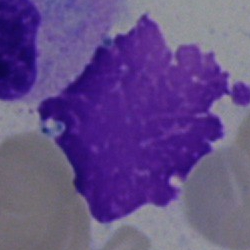
Cell at the center identified as an artifact.